Single-cell crop · bone marrow smear · image size 250×250:
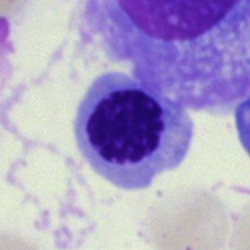Cell type — erythroblast.